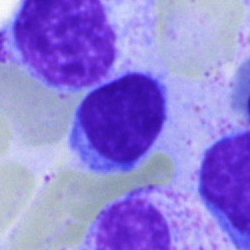 Lymphocyte.